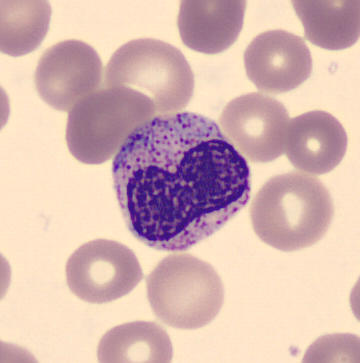

The classification is metamyelocyte.

Image: Peripheral blood film.